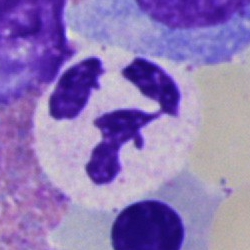 Bone marrow smear showing a neutrophil (segmented).